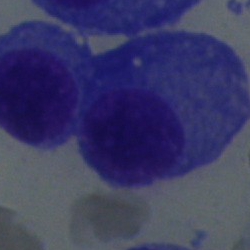

The cell shown is a plasmacyte.